Single-cell crop; bone marrow aspirate smear — 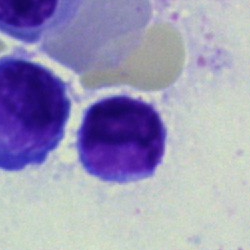
Q: What cell is this?
A: It is a lymphocyte.